Bone marrow aspirate smear:
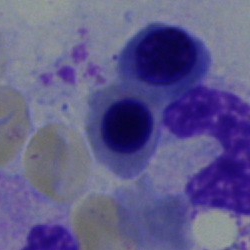Showing a nucleated red blood cell.